250×250 px. Bone marrow aspirate smear: 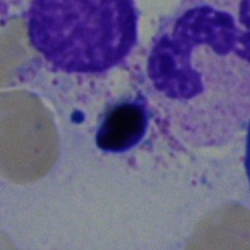 Nucleated red cell.